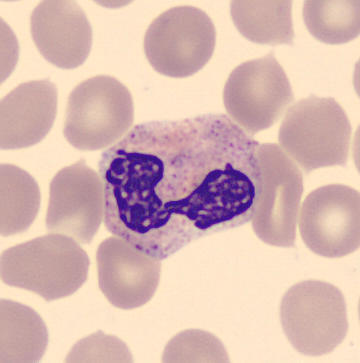Specimen: peripheral blood smear.
Classification: neutrophil (segmented).